MGG-stained; bone marrow smear; 40× objective, oil immersion
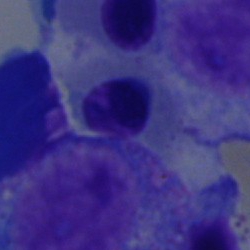 This is a nucleated red blood cell.